Bone marrow aspirate smear — 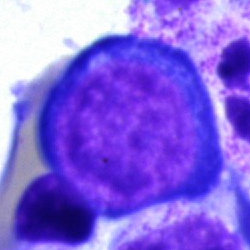Cell: proerythroblast.